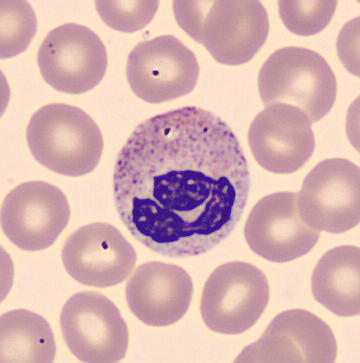 May-Grünwald-Giemsa-stained · peripheral blood smear · 360×363.
Cell at the center identified as a polymorphonuclear neutrophil.